40× objective, oil immersion · bone marrow smear · 250×250:
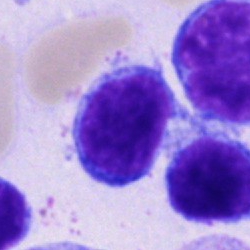

The cell is lymphocyte.